Bone marrow aspirate smear; 250×250; May-Grünwald-Giemsa/Pappenheim stain
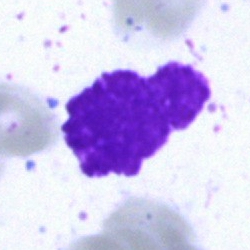 Specimen: bone marrow smear.
Cell: artifact.